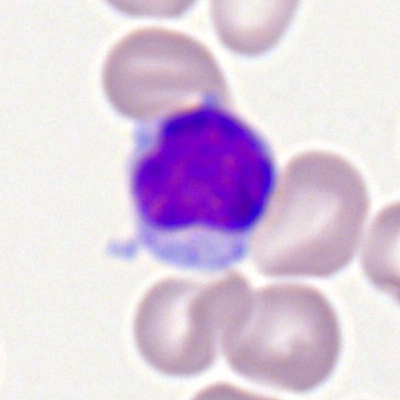
Specimen: peripheral blood film.
Classification: typical lymphocyte.
Lineage: lymphoid.